Bone marrow smear:
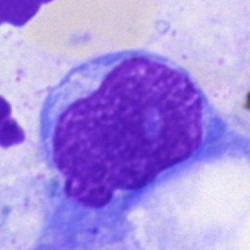
Blast.